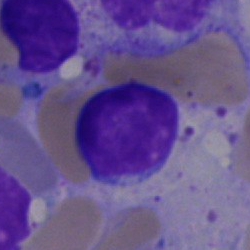
Showing a lymphocyte.